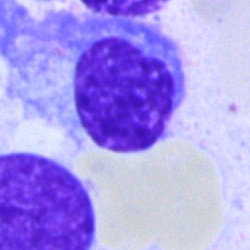
Cell = artifact.